40× oil immersion. Bone marrow aspirate smear — 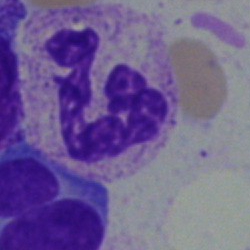 Cell: segmented neutrophil.